Bone marrow aspirate smear.
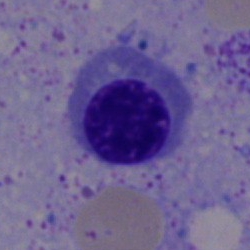 Specimen: bone marrow smear.
Cell: erythroblast.
Lineage: erythroid.